Bone marrow aspirate smear — 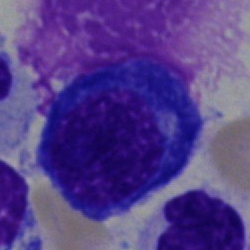

Cell = normoblast.